Bone marrow smear: 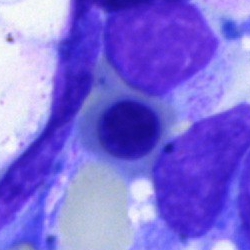

Morphology — normoblast.